Bone marrow smear:
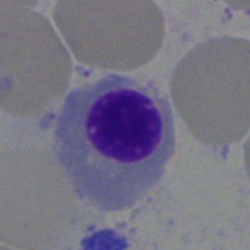 Specimen: bone marrow aspirate smear.
Cell: nucleated red cell.